Bone marrow smear · cropped around one cell.
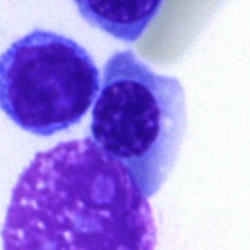 Showing a nucleated red blood cell.